Bone marrow smear · May-Grünwald-Giemsa stain.
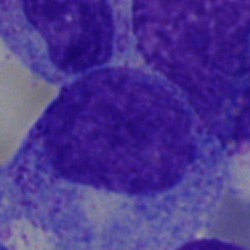
Morphology consistent with a progranulocyte.